100× oil immersion, 14.14 px/µm · peripheral blood smear — 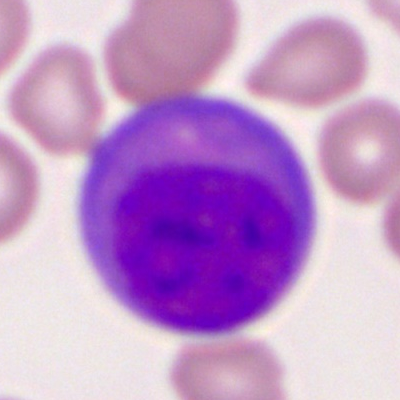

Q: What type of cell is this?
A: Myeloid blast.